250×250 px. Bone marrow aspirate smear. Brightfield, 40× oil-immersion objective:
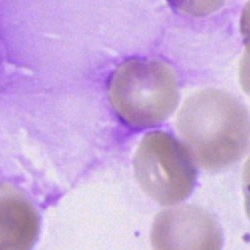
An artifact.